400 by 400 pixels; peripheral blood smear:
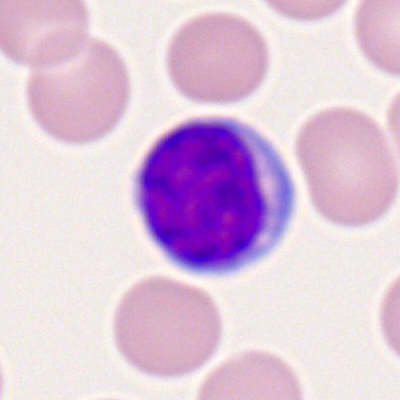 The cell shown is a lymphocyte.